Image size 250×250 · bone marrow aspirate smear — 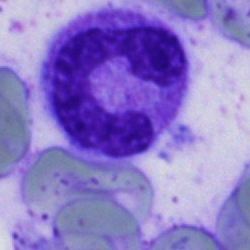

Morphological class = band-form neutrophil.